400×400 px. Romanowsky-type stain. Peripheral blood film — 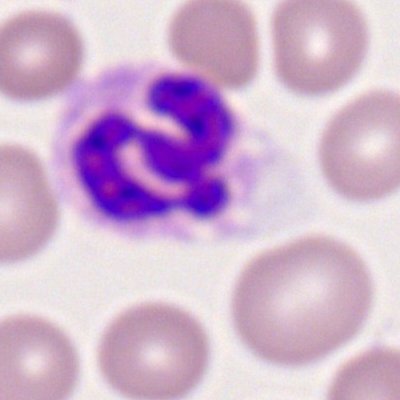 Classification = polymorphonuclear neutrophil.